Bone marrow smear — 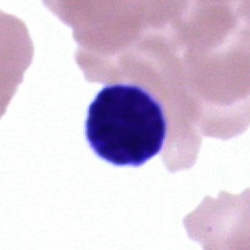 Classification: lymphocyte.